Brightfield microscopy, 40× oil immersion · bone marrow smear · May-Grünwald-Giemsa/Pappenheim stain: 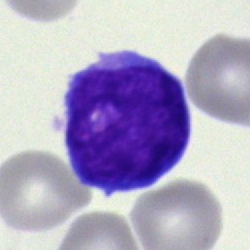Q: Which cell type is shown here?
A: Blast cell.